Bone marrow aspirate smear; single-cell crop; 250×250 px
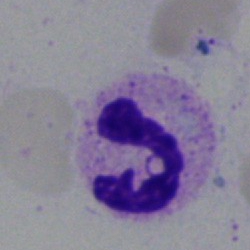Specimen: bone marrow aspirate smear.
Classification: neutrophil (segmented).
Lineage: myeloid.